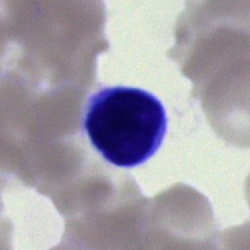Morphological class — lymphocyte.